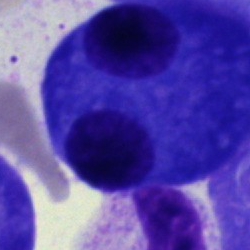
Impression → plasma cell.